Cropped around one cell; bone marrow aspirate smear
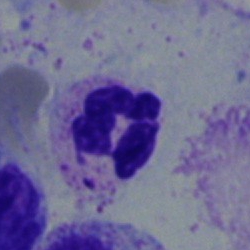
Cell at the center identified as a polymorphonuclear neutrophil.